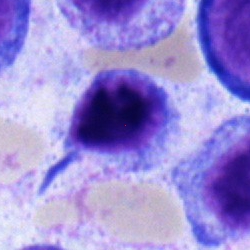 Bone marrow aspirate smear, cell at the center — lymphocyte.